Bone marrow smear:
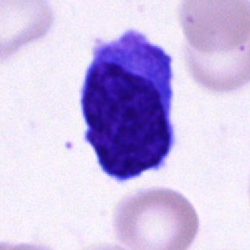Classification = plasma cell.